Bone marrow smear: 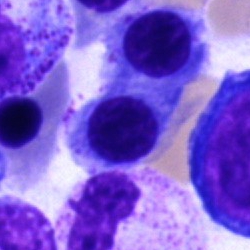
Q: Which cell type is shown here?
A: A normoblast.